Bone marrow smear · 40× oil immersion:
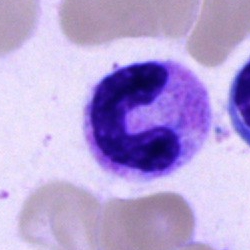 Impression → band neutrophil.